40× objective, oil immersion. Bone marrow aspirate smear. MGG-stained: 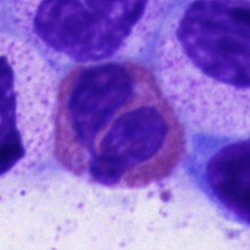 Cell — eosinophilic granulocyte.